Bone marrow smear:
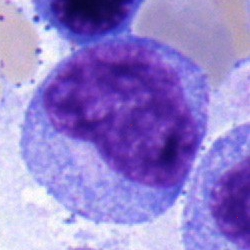 Showing a monocyte.